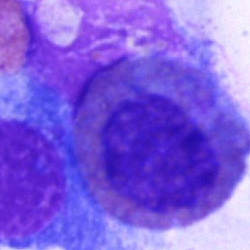 Specimen: bone marrow smear.
Cell: eosinophilic granulocyte.
Lineage: myeloid.